May-Grünwald-Giemsa stain; bone marrow smear
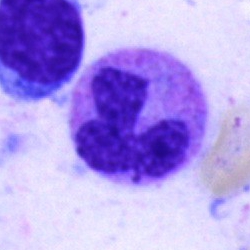Morphology → polymorphonuclear neutrophil.